Bone marrow smear · single-cell crop: 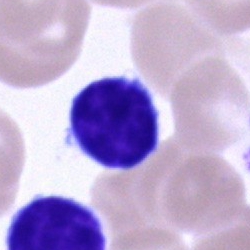This is a lymphocyte.